Single-cell crop · bone marrow aspirate smear · 40× oil immersion
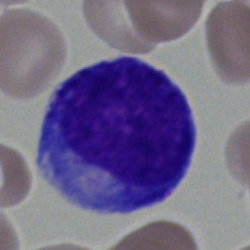

Morphology consistent with a promyelocyte.